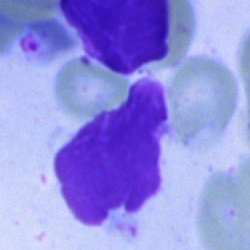Classification: artefact.